Bone marrow aspirate smear.
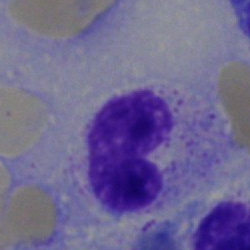 Cell at the center identified as a band neutrophil.